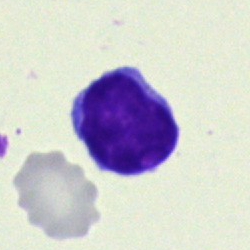 Bone marrow smear showing a lymphocyte.